Bone marrow smear: 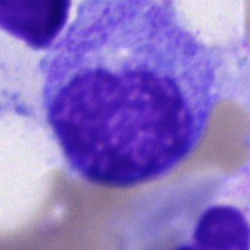 Specimen: bone marrow smear.
Classification: myelocyte.